40× oil immersion; bone marrow aspirate smear — 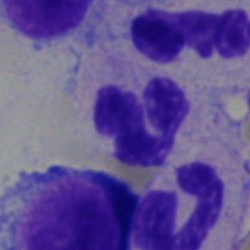 Q: Identify the cell.
A: Polymorphonuclear neutrophil.